250×250 · bone marrow aspirate smear:
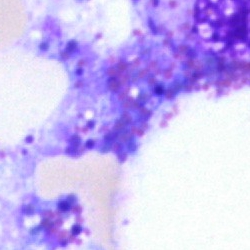 Cell type = artifact.